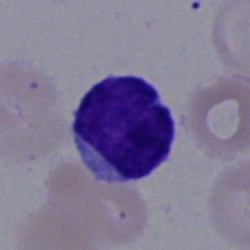Impression — lymphocyte.